Bone marrow aspirate smear. Single-cell crop.
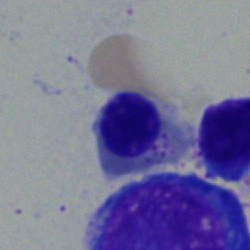 A nucleated red blood cell.